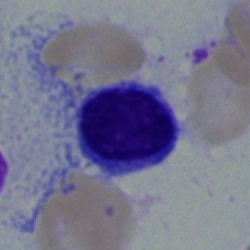 Lymphocyte.